Bone marrow smear.
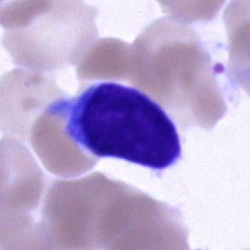
Classification — lymphocyte.